Peripheral blood smear; cropped around one cell:
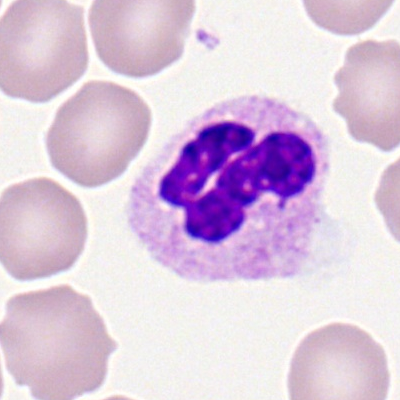This is a neutrophil (segmented).